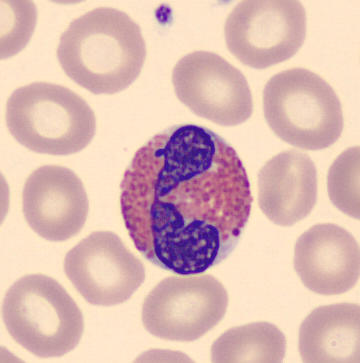
Cell type — eosinophil.